Bone marrow smear.
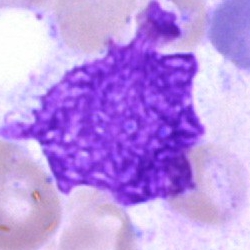The cell type is artefact.